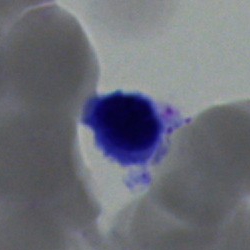

Morphological class: nucleated red cell.